Bone marrow smear.
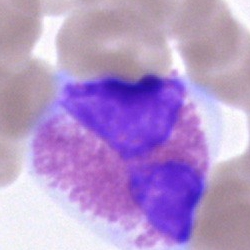 This is an eosinophil.